Single-cell crop · bone marrow smear:
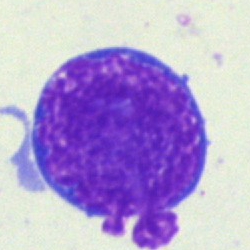Q: Which cell type is shown here?
A: Blast.